Bone marrow smear:
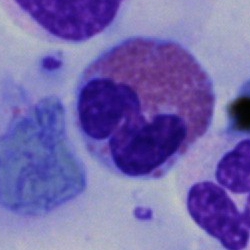

Cell: eosinophilic granulocyte.